Bone marrow aspirate smear.
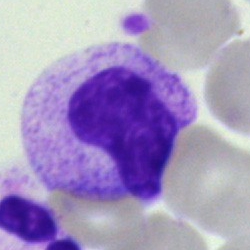 Morphology consistent with an unidentifiable cell.